Bone marrow aspirate smear: 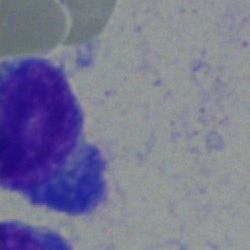
Showing a plasma cell.